Bone marrow aspirate smear: 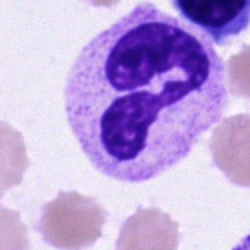This is a neutrophil (segmented).